Peripheral blood smear: 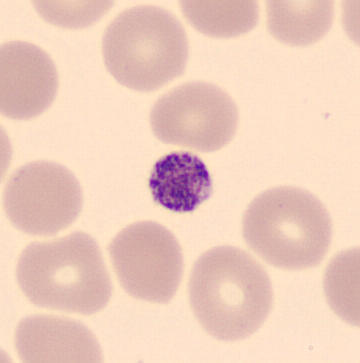Specimen: peripheral blood smear.
Classification: thrombocyte.